Bone marrow smear
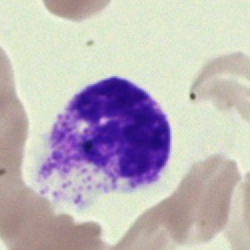

A segmented neutrophil.